Bone marrow smear: 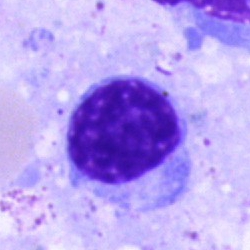 Q: What cell is this?
A: This is a lymphocyte.